Bone marrow aspirate smear:
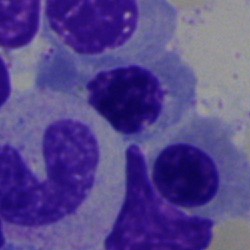 The cell shown is a normoblast.